Field centered on one cell; bone marrow smear; MGG-stained
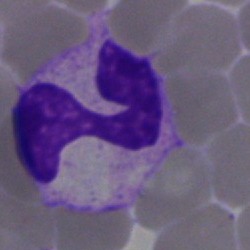

Classification = segmented neutrophil.